Bone marrow smear. Cell of interest centered in the field. Brightfield microscopy, 40× oil immersion — 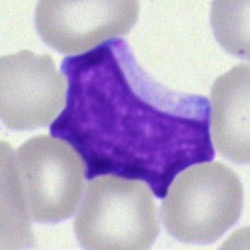Showing a blast.